Bone marrow aspirate smear.
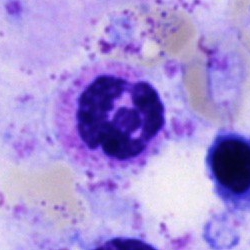 {"cell_type": "polymorphonuclear neutrophil", "lineage": "myeloid"}